Bone marrow aspirate smear · brightfield microscopy, 40× oil immersion · single-cell crop.
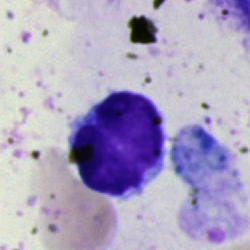Classification: lymphocyte.